Field centered on one cell · bone marrow aspirate smear · May-Grünwald-Giemsa stain — 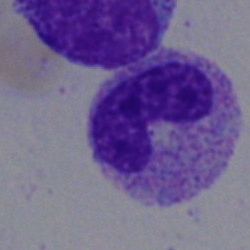 Specimen: bone marrow aspirate smear.
Classification: band-form neutrophil.
Lineage: myeloid.